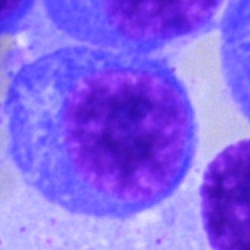 Classification = plasmacyte.